Single-cell crop. Peripheral blood smear. 400×400:
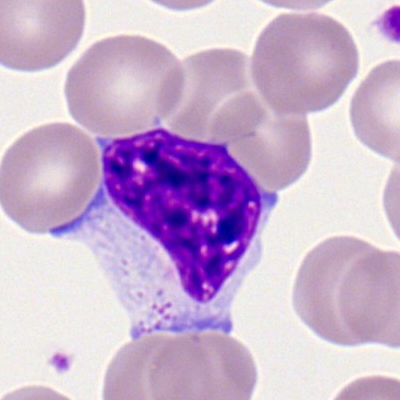 A lymphocyte.